Bone marrow smear · 40× oil immersion
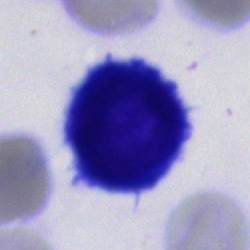
Morphology consistent with an unidentifiable cell.